250 by 250 pixels; bone marrow aspirate smear; brightfield, 40× oil-immersion objective: 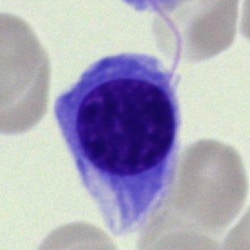 Q: What cell is this?
A: A normoblast.